Peripheral blood smear · Romanowsky-stained:
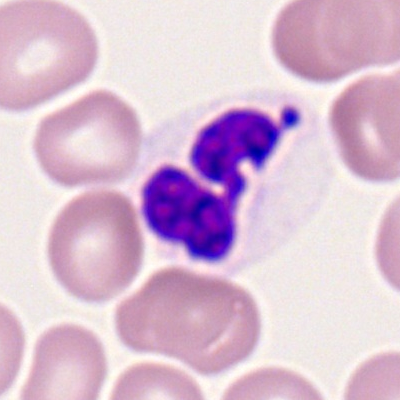
Morphology consistent with a neutrophil (segmented).